Brightfield microscopy, 40× oil immersion · bone marrow smear:
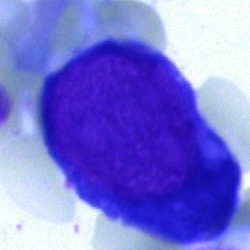

Impression — proerythroblast.